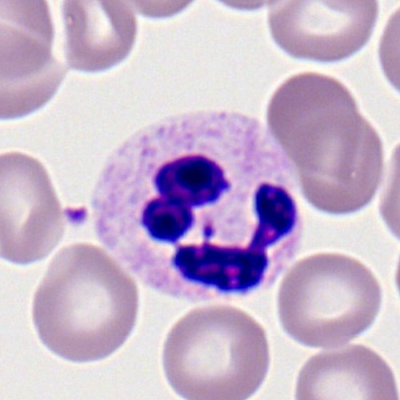Classification: neutrophil (segmented).